Bone marrow smear. Pappenheim-stained
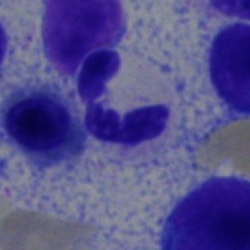Cell type = neutrophil (segmented).